Bone marrow aspirate smear — 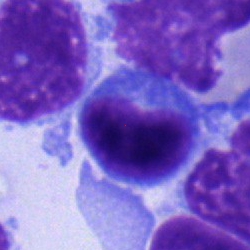Impression — lymphocyte.